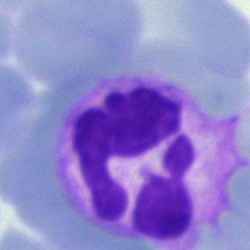
Bone marrow aspirate smear, cell at the center — polymorphonuclear neutrophil.